Image size 250×250 · brightfield, 40× oil-immersion objective · bone marrow aspirate smear.
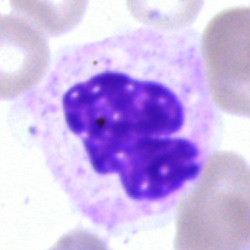

Q: Which cell type is shown here?
A: This is a polymorphonuclear neutrophil.